40× objective, oil immersion. Bone marrow aspirate smear — 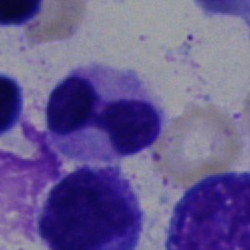
Showing a polymorphonuclear neutrophil.